Bone marrow smear; brightfield, 40× oil-immersion objective
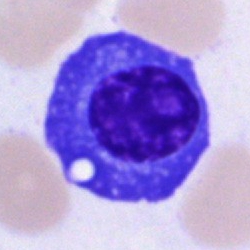

{"cell_type": "plasma cell", "lineage": "lymphoid"}